Bone marrow aspirate smear
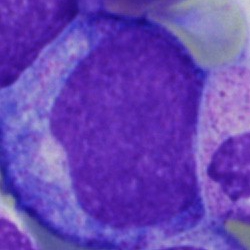
Impression — promyelocyte.